Bone marrow aspirate smear. 250×250 px.
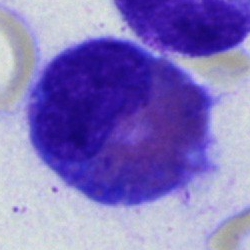

Impression → eosinophil.